Bone marrow smear — 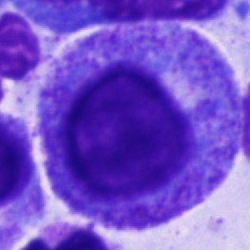 Specimen: bone marrow aspirate smear.
Classification: promyelocyte.
Lineage: myeloid.